40× oil immersion. Bone marrow aspirate smear. May-Grünwald-Giemsa/Pappenheim stain:
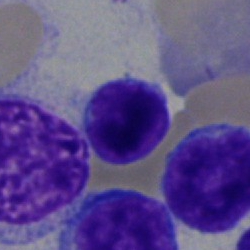

Cell type — lymphocyte.